Bone marrow aspirate smear.
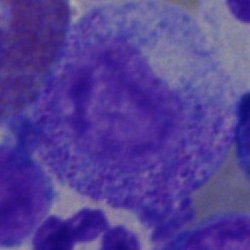
Specimen: bone marrow aspirate smear.
Cell type: progranulocyte.